Bone marrow smear · 250 by 250 pixels
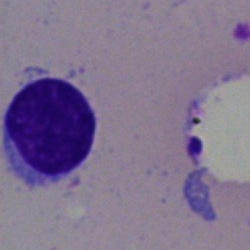
Classification = lymphocyte.